May-Grünwald-Giemsa/Pappenheim stain. Bone marrow aspirate smear: 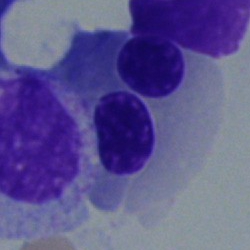Q: Identify the cell.
A: Normoblast.